Bone marrow aspirate smear:
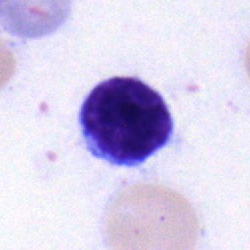 {"cell_type": "lymphocyte"}